Bone marrow smear · 250×250 · May-Grünwald-Giemsa stain:
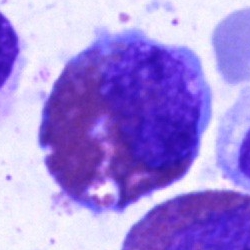
An eosinophil.